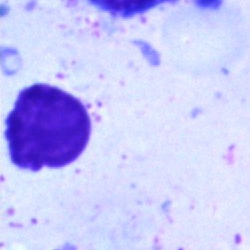
Bone marrow aspirate smear, cell at the center — artifact.